Bone marrow smear: 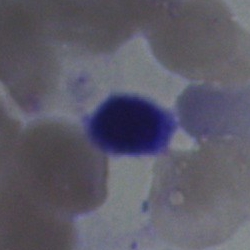

Lymphocyte.